Bone marrow aspirate smear
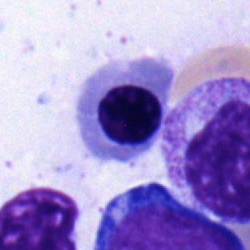
Showing a normoblast.